Bone marrow aspirate smear.
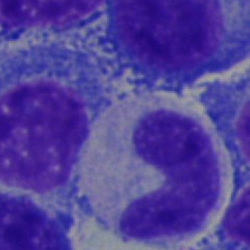 Cell — stab cell.